Bone marrow aspirate smear:
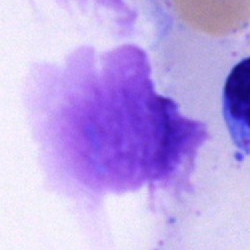
The cell shown is an artefact.